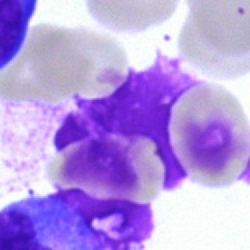Single-cell crop from a bone marrow smear: artefact.